Bone marrow aspirate smear:
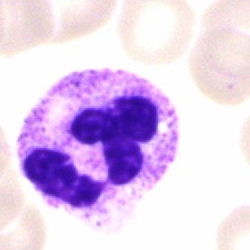Showing a segmented neutrophil.